40× objective, oil immersion · bone marrow smear — 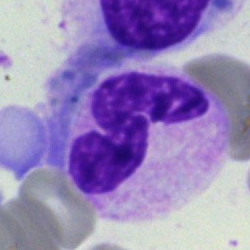

Q: What is shown here?
A: This is a segmented neutrophil.